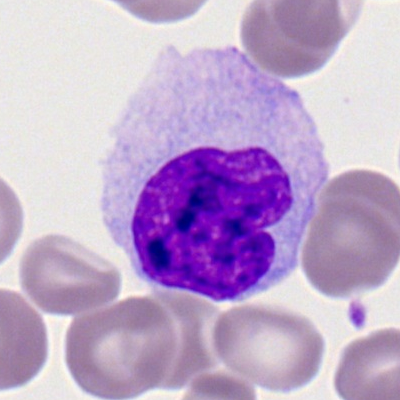 Peripheral blood smear showing a monocyte.